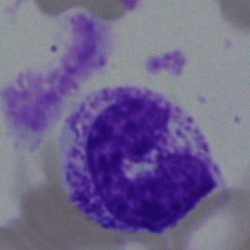 Morphology — band-form neutrophil.